Bone marrow smear:
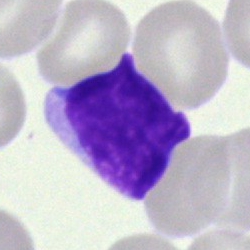 Morphology consistent with a blast cell.